250 by 250 pixels; bone marrow smear.
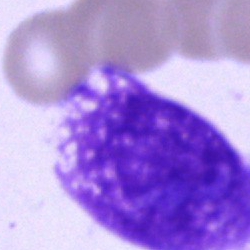 Showing an artefact.